Bone marrow smear.
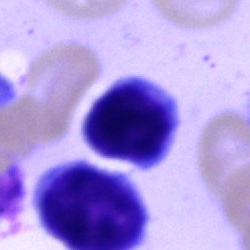Cell type = lymphocyte.